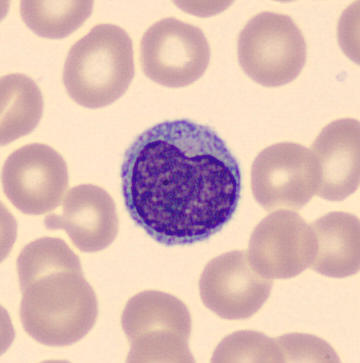Image: Peripheral blood smear. {"cell_type": "lymphocyte", "lineage": "lymphoid"}